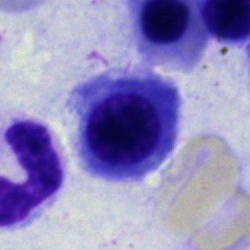
Cell type: nucleated red blood cell.